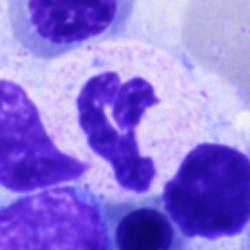

Q: What is the morphological classification of this cell?
A: This is a neutrophil (segmented).